Cell of interest centered in the field · bone marrow smear · image size 250×250.
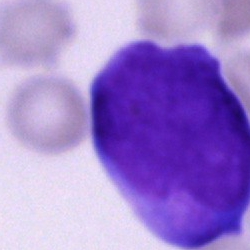Q: Identify the cell.
A: A blast cell.